Bone marrow aspirate smear — 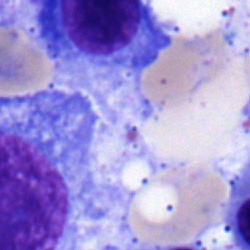Cell type: nucleated red cell.